Bone marrow aspirate smear:
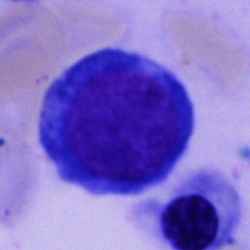

Classification = nucleated red cell.